Bone marrow aspirate smear; single-cell crop; MGG-stained
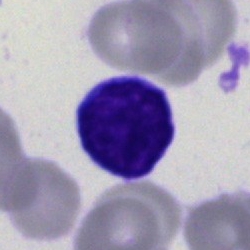

Cell type: blast cell.